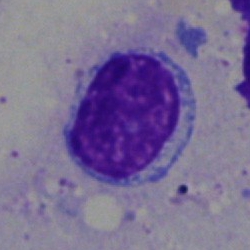
Cell at the center identified as a lymphocyte.